Bone marrow smear — 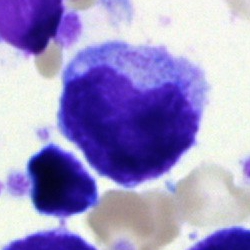Myelocyte.